Bone marrow smear — 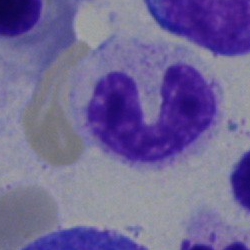{"cell_type": "stab cell"}